Bone marrow aspirate smear
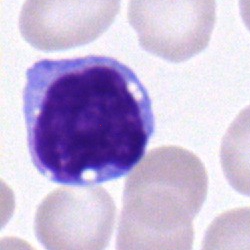
The cell shown is a lymphocyte.